Bone marrow smear — 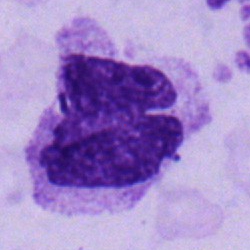Q: What is the morphological classification of this cell?
A: This is a metamyelocyte.